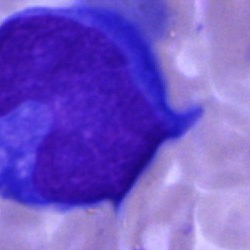 A blast cell on a bone marrow smear.